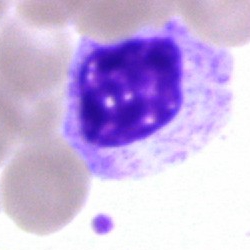 Q: What type of cell is this?
A: This is a myelocyte.